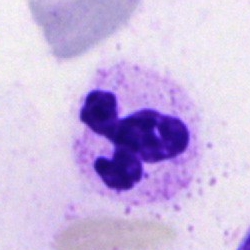 Morphological class = segmented neutrophil.